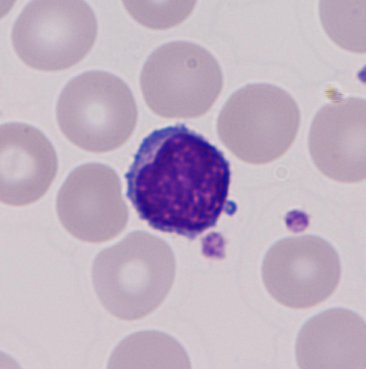
Image size 366×369 · peripheral blood film · CellaVision DM96 digital cell image.
The cell shown is a lymphocyte.